Bone marrow aspirate smear. 250×250. Brightfield microscopy, 40× oil immersion.
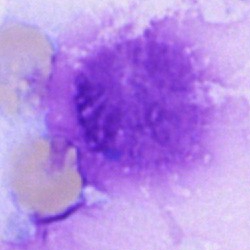
{"cell_type": "artifact"}